Bone marrow smear:
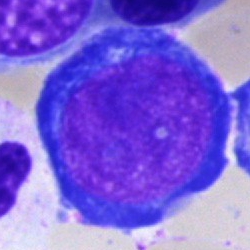
{"cell_type": "pronormoblast"}